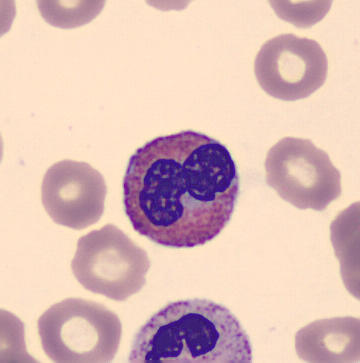Specimen: peripheral blood film.
Cell: eosinophil.
Lineage: myeloid.